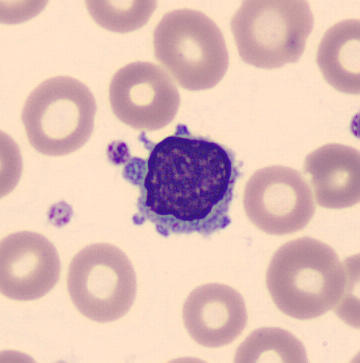

The cell is lymphocyte.